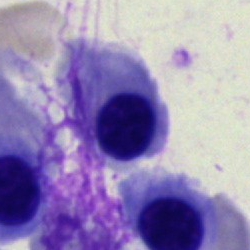The cell shown is a normoblast.